Bone marrow smear. MGG-stained. Field centered on one cell: 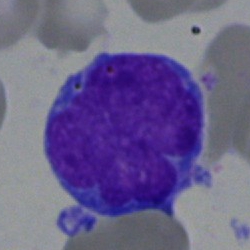
Specimen: bone marrow aspirate smear.
Morphological class: blast.